May-Grünwald-Giemsa/Pappenheim stain · bone marrow smear: 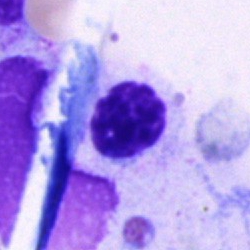

This is a normoblast.